250×250 · bone marrow aspirate smear:
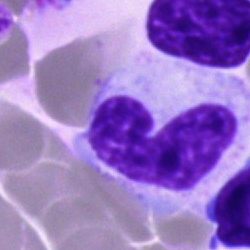

Cell — stab cell.